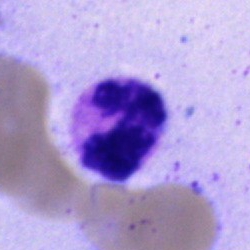

Morphology consistent with a neutrophil (segmented).